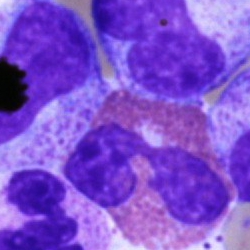
An eosinophil.